Bone marrow smear
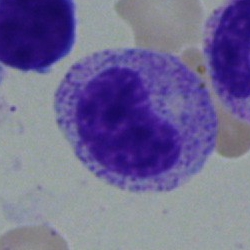 Metamyelocyte.